400 by 400 pixels. Peripheral blood film. 100× oil immersion: 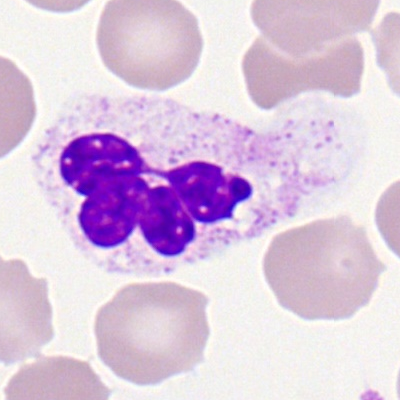
Impression → segmented neutrophil.